Bone marrow aspirate smear.
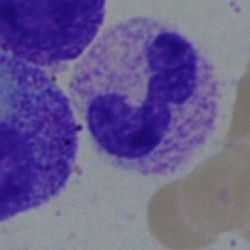 A neutrophil (band).